Bone marrow smear. Image size 250×250 — 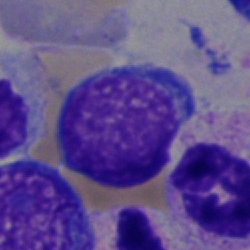
This is a blast cell.